250×250 px. Bone marrow smear. May-Grünwald-Giemsa stain
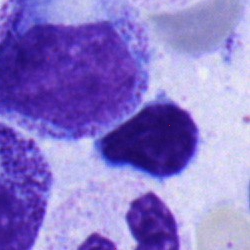

Showing a lymphocyte.